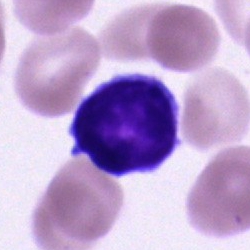
Q: What is shown here?
A: Lymphocyte.